Bone marrow aspirate smear:
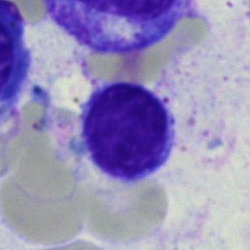
Showing a lymphocyte.